Bone marrow smear. Cropped around one cell
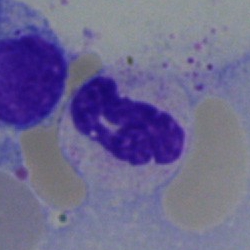

Q: What type of cell is this?
A: It is a neutrophil (segmented).